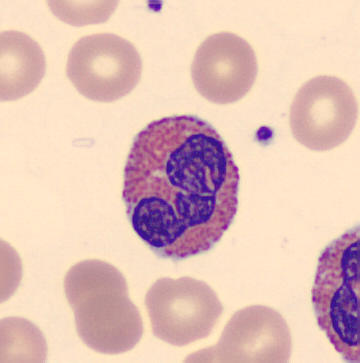From a peripheral blood smear: an eosinophilic granulocyte.